Bone marrow aspirate smear. 40× oil immersion. Single-cell crop
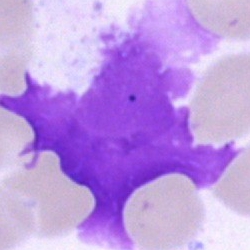 Q: What is shown here?
A: Artefact.